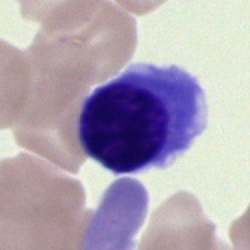
A nucleated red cell.